Bone marrow aspirate smear; single-cell crop:
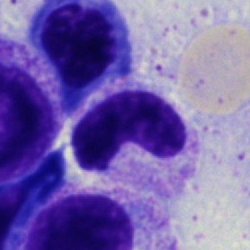 Cell = stab cell.